Bone marrow aspirate smear. Brightfield microscopy, 40× oil immersion
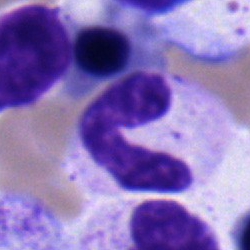Morphology → band neutrophil.